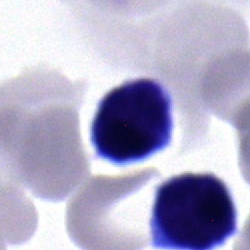 Cell type = lymphocyte.